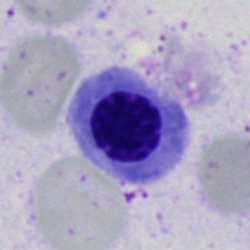 Bone marrow smear showing a nucleated red blood cell.